Bone marrow aspirate smear · 250 by 250 pixels
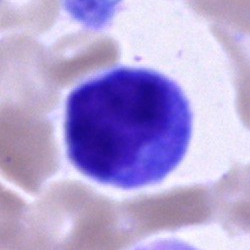

Morphology consistent with a monocyte.